Bone marrow smear · 40× objective, oil immersion
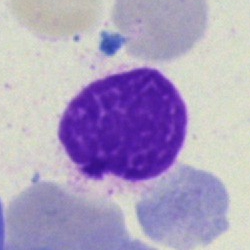
Impression — artefact.